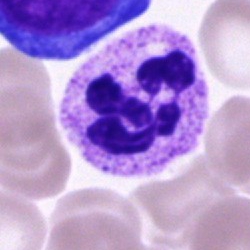
Single-cell crop from a bone marrow smear: polymorphonuclear neutrophil.